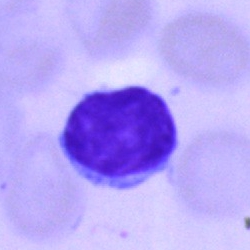

The cell is lymphocyte.